Peripheral blood film: 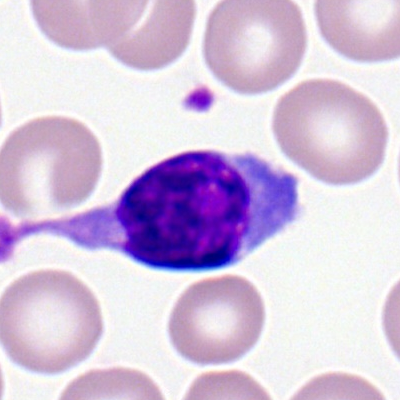 Q: What cell is this?
A: It is a lymphocyte.